Bone marrow aspirate smear; cell of interest centered in the field
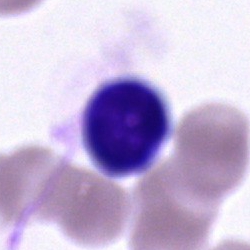 Morphology consistent with an unidentifiable cell.